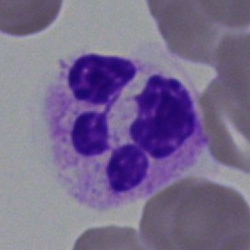
Cell type — segmented neutrophil.